Bone marrow aspirate smear:
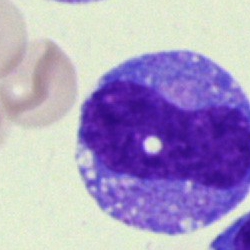
A monocyte.